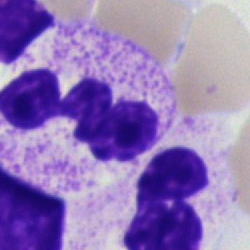

Morphology → neutrophil (segmented).